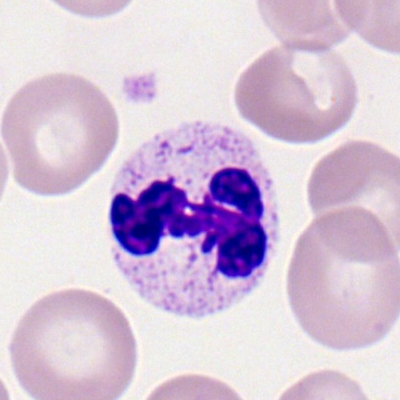Showing a segmented neutrophil.